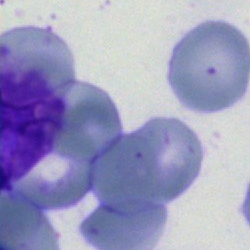
Specimen: bone marrow smear.
Morphological class: artefact.